Brightfield, 40× oil-immersion objective; bone marrow aspirate smear:
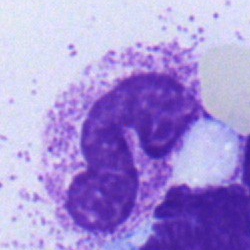A stab cell.